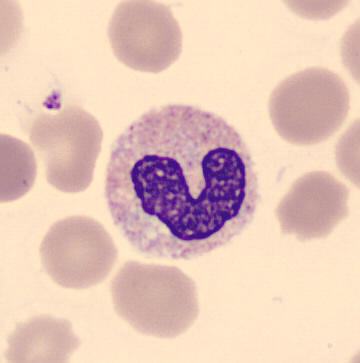

Morphology → stab cell.